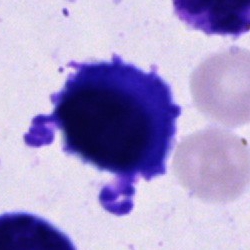

Single-cell crop from a bone marrow smear: unidentifiable cell.